Bone marrow aspirate smear: 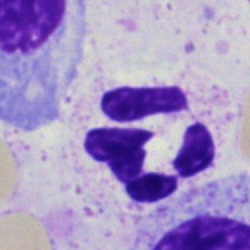Showing a segmented neutrophil.